Bone marrow smear · image size 250×250
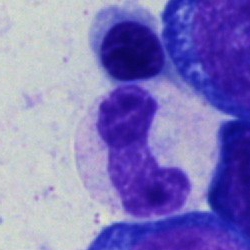Impression — band neutrophil.